Bone marrow smear
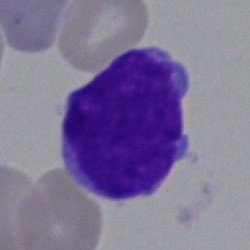

The cell shown is a blast.